Bone marrow aspirate smear · brightfield, 40× oil-immersion objective · 250×250
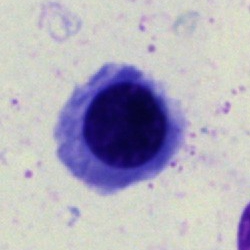

This is a nucleated red cell.